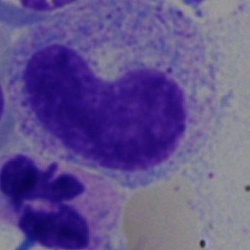 Specimen: bone marrow smear.
Classification: metamyelocyte.